40× objective, oil immersion · bone marrow aspirate smear · 250×250.
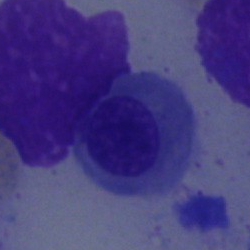
Normoblast.